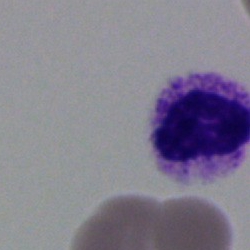An artefact.